May-Grünwald-Giemsa stain; bone marrow aspirate smear — 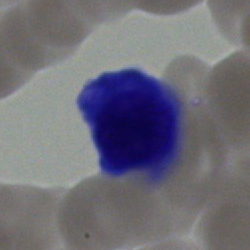 Q: Identify the cell.
A: It is a normoblast.